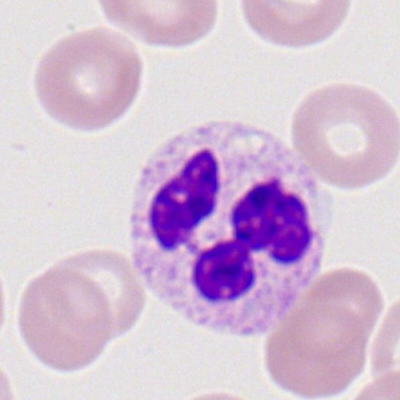
Q: Which cell type is shown here?
A: This is a neutrophil (segmented).